Peripheral blood film.
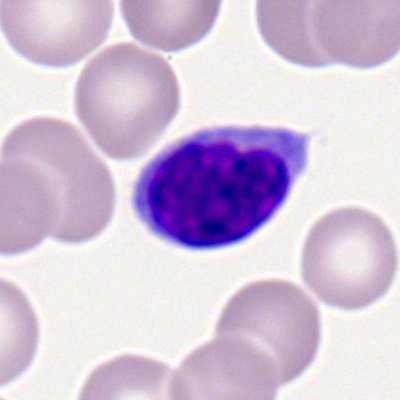This is a lymphocyte.